Image size 400×400 · peripheral blood smear.
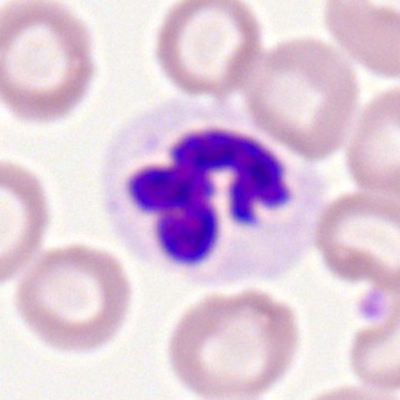 Q: Which cell type is shown here?
A: Neutrophil (segmented).